Bone marrow smear; image size 250×250; cell of interest centered in the field — 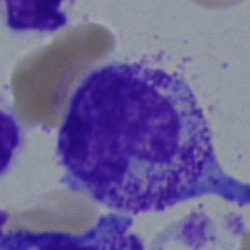 {"cell_type": "metamyelocyte", "lineage": "myeloid"}